100× oil immersion, 14.14 px/µm; peripheral blood smear:
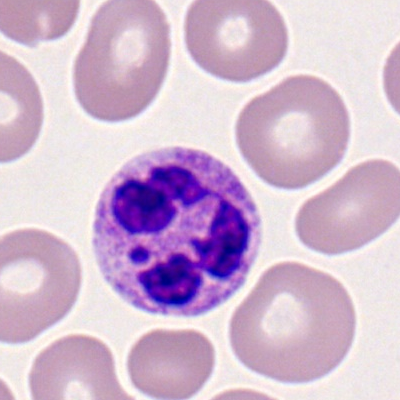Segmented neutrophil.